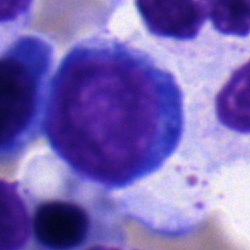Q: What type of cell is this?
A: It is a proerythroblast.